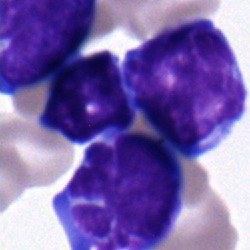 The morphological class is lymphocyte.